Peripheral blood film · cropped around one cell:
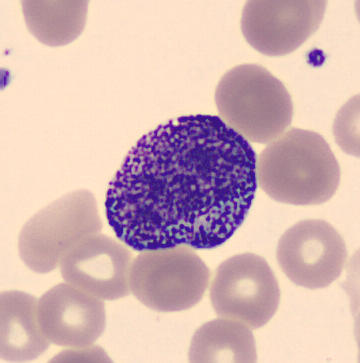
The cell shown is a myelocyte.